Bone marrow aspirate smear.
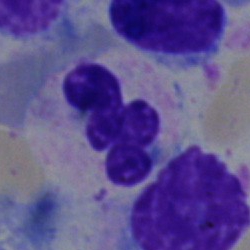The morphological class is segmented neutrophil.